May-Grünwald-Giemsa/Pappenheim stain. Bone marrow aspirate smear — 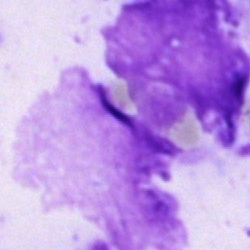
Morphological class — artefact.